Peripheral blood smear
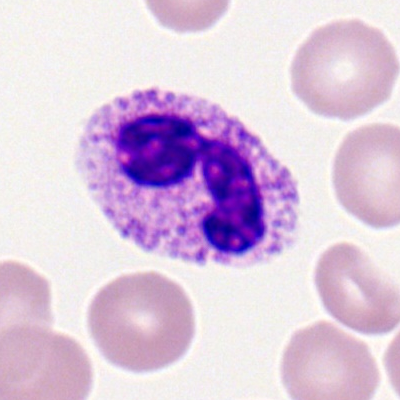{"cell_type": "neutrophil (segmented)", "lineage": "myeloid"}